Bone marrow smear — 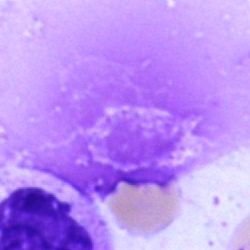

Cell type = artefact.